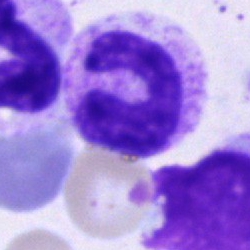
Specimen: bone marrow aspirate smear.
Classification: stab cell.